Pappenheim-stained. Bone marrow smear:
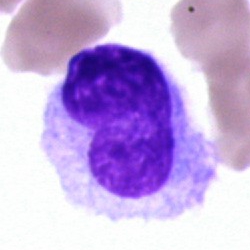Cell: hairy cell.